Bone marrow aspirate smear.
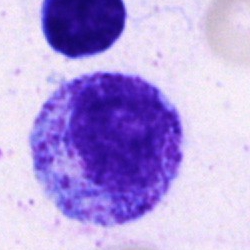Cell: progranulocyte.